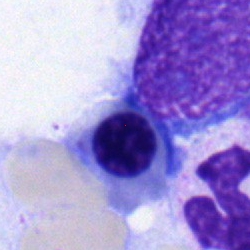
Morphology → nucleated red blood cell.